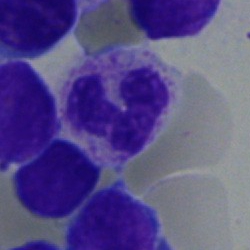

Bone marrow smear showing a segmented neutrophil.